360×363 px. Peripheral blood film.
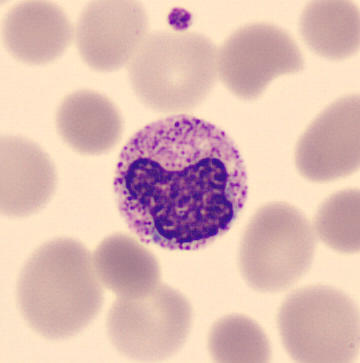 Specimen: peripheral blood film.
Cell type: metamyelocyte.